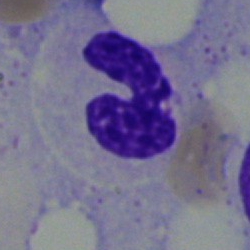
Q: What cell is this?
A: Stab cell.